Cropped around one cell; peripheral blood smear — 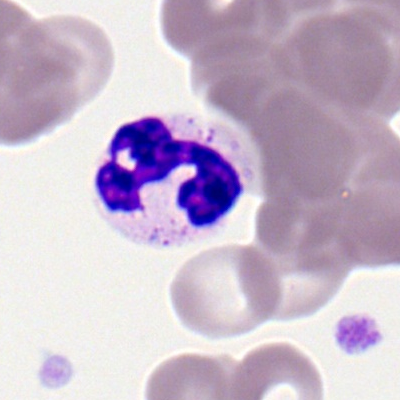
The classification is polymorphonuclear neutrophil.